Bone marrow aspirate smear. Single-cell crop: 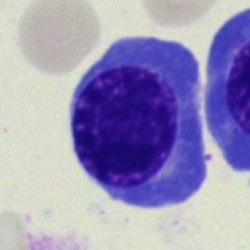
Q: What cell is this?
A: This is an erythroblast.